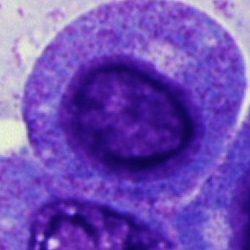 The cell shown is a promyelocyte.